May-Grünwald-Giemsa stain · bone marrow smear: 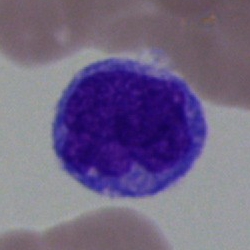
Morphology → monocyte.